400×400 px · peripheral blood smear:
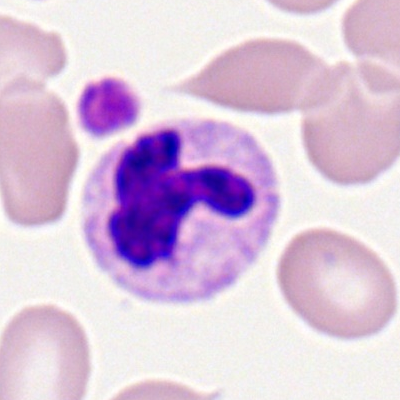 Cell at the center identified as a neutrophil (segmented).